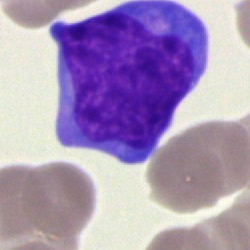Morphological class — blast.